Bone marrow smear · field centered on one cell — 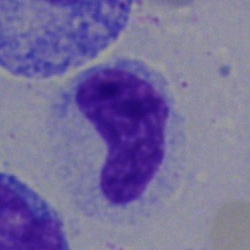 Cell type = band neutrophil.